Image size 250×250 · bone marrow aspirate smear — 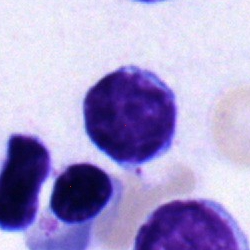

Lymphocyte.